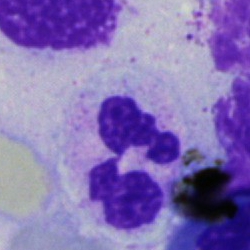 Specimen: bone marrow aspirate smear.
Cell: neutrophil (segmented).